Bone marrow smear.
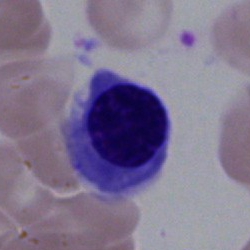
Erythroblast.